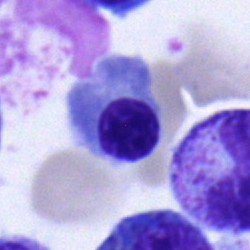{"cell_type": "nucleated red cell", "lineage": "erythroid"}